Bone marrow smear: 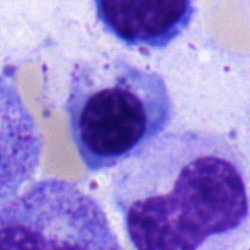 Specimen: bone marrow smear.
Cell: erythroblast.